Bone marrow smear: 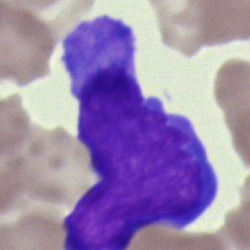 Classification — blast cell.